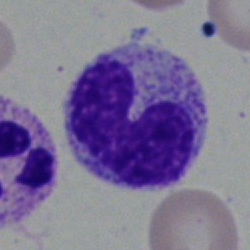
Cell type = stab cell.